Bone marrow aspirate smear
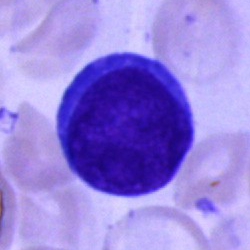The cell is blast.